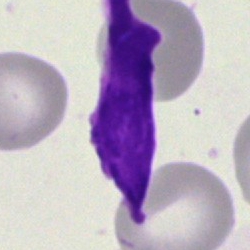
Cell type = artefact.